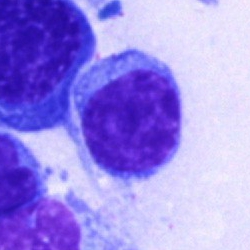Specimen: bone marrow smear.
Morphological class: lymphocyte.
Lineage: lymphoid.